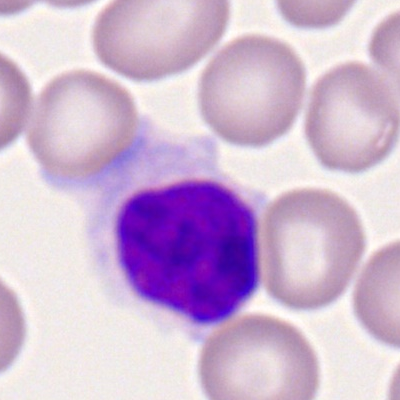
Morphology → typical lymphocyte.